Bone marrow aspirate smear; field centered on one cell.
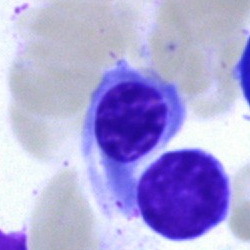Cell type = normoblast.